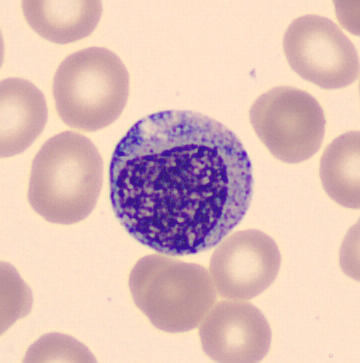Morphology consistent with a myelocyte. Acquisition: CellaVision DM96. Peripheral blood smear.